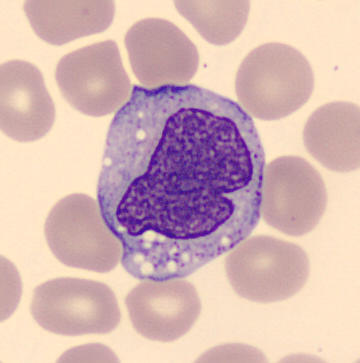
Morphology consistent with a monocyte.

Peripheral blood film.